Bone marrow aspirate smear.
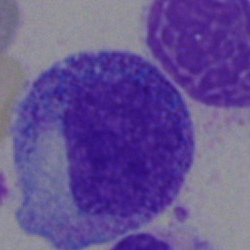

Morphology consistent with a promyelocyte.